Bone marrow smear; May-Grünwald-Giemsa/Pappenheim stain; 250×250 px: 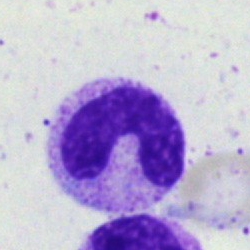 Classification = band neutrophil.